Bone marrow smear: 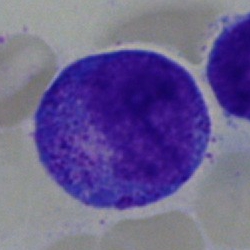
The cell shown is a promyelocyte.